May-Grünwald-Giemsa/Pappenheim stain; bone marrow smear:
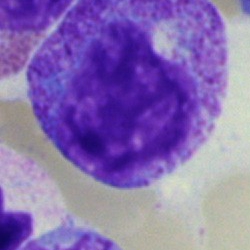Showing a progranulocyte.